Bone marrow aspirate smear; Pappenheim-stained; cell of interest centered in the field
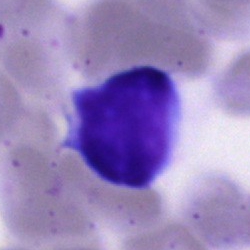Cell type = lymphocyte.